Peripheral blood film. Romanowsky-stained.
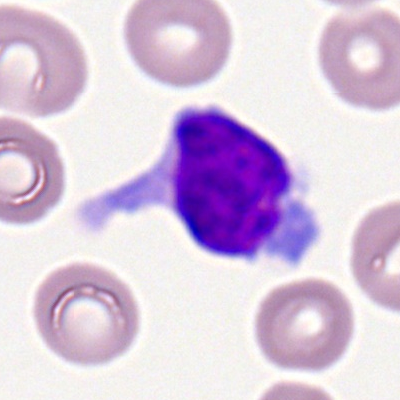
Morphology → typical lymphocyte.